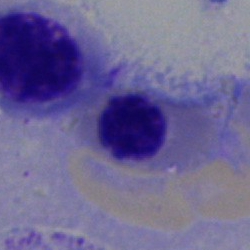 Cell at the center identified as a normoblast.